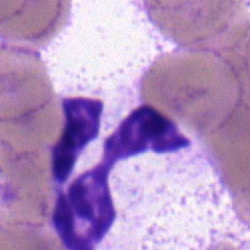

Impression — neutrophil (segmented).